Field centered on one cell · bone marrow aspirate smear — 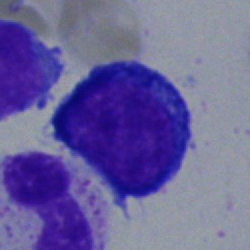 {"cell_type": "pronormoblast", "lineage": "erythroid"}